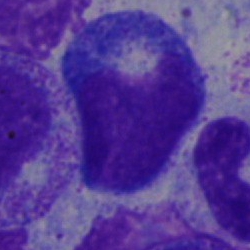 Specimen: bone marrow aspirate smear.
Cell type: progranulocyte.
Lineage: myeloid.